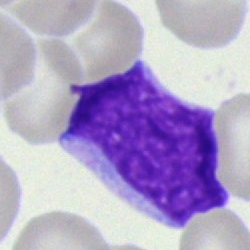 Q: What type of cell is this?
A: A blast.